Image size 250×250. MGG-stained. Bone marrow smear.
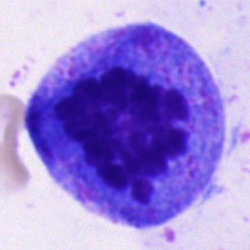A progranulocyte.